250×250; bone marrow aspirate smear
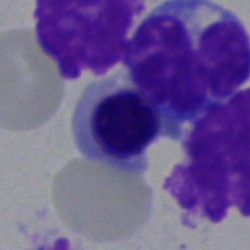

Impression → nucleated red cell.